Bone marrow smear:
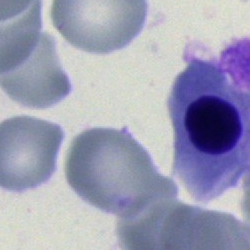
Morphology consistent with an erythroblast.